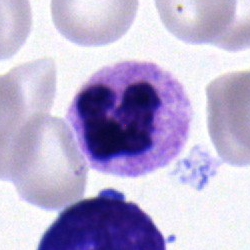

Impression → neutrophil (segmented).